Bone marrow aspirate smear
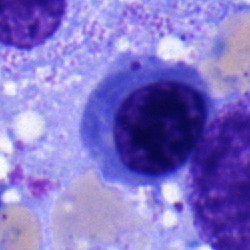 Morphological class: normoblast.